Bone marrow aspirate smear: 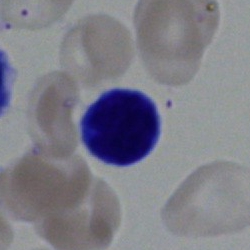

Cell at the center identified as a lymphocyte.